Bone marrow aspirate smear:
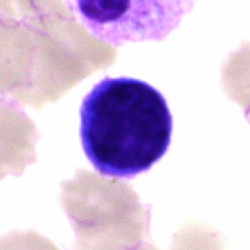 Morphology → lymphocyte.